Bone marrow aspirate smear — 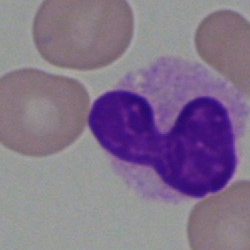 Q: What cell is this?
A: A stab cell.